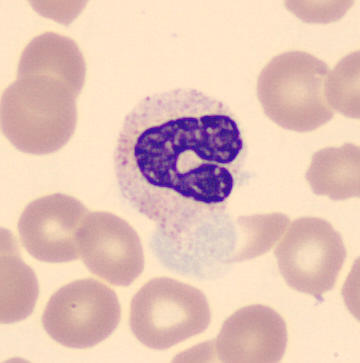
Specimen: peripheral blood film.
Cell type: band neutrophil.

Imaged on a CellaVision DM96 analyser.